Brightfield, 40× oil-immersion objective. Bone marrow aspirate smear
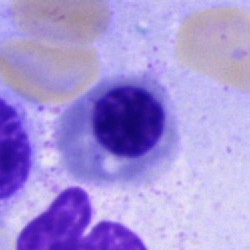
Morphology consistent with a nucleated red cell.